250 by 250 pixels. Bone marrow aspirate smear. Single-cell crop — 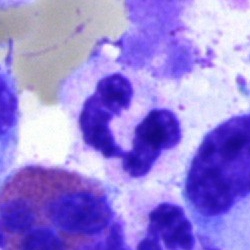

Neutrophil (segmented).